Bone marrow smear:
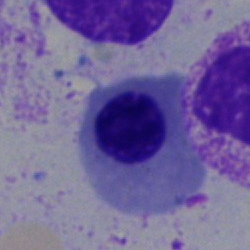
Morphological class: erythroblast.